Bone marrow smear:
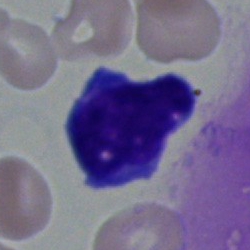
Specimen: bone marrow smear.
Morphological class: blast.